250×250 px · bone marrow aspirate smear · cell of interest centered in the field: 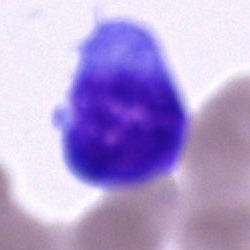Morphology consistent with a blast cell.